40× oil immersion. Bone marrow smear — 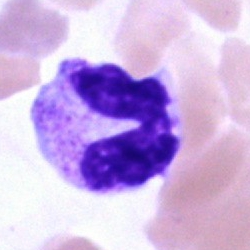 Q: What is the morphological classification of this cell?
A: A segmented neutrophil.